Bone marrow smear; Pappenheim-stained:
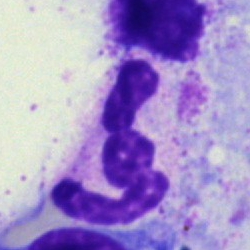 Morphological class — polymorphonuclear neutrophil.